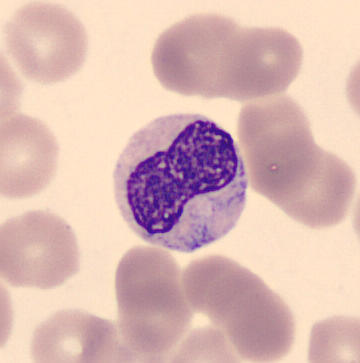
Specimen: peripheral blood film.
Morphological class: metamyelocyte.
Lineage: myeloid.